Bone marrow smear
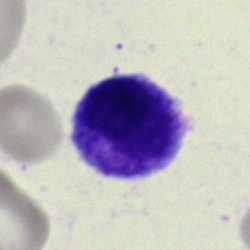
Unidentifiable cell.